250 by 250 pixels. May-Grünwald-Giemsa stain. Bone marrow smear — 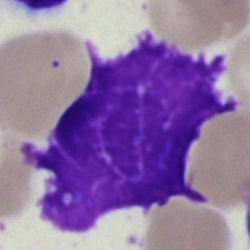

Classification — artifact.